Bone marrow aspirate smear.
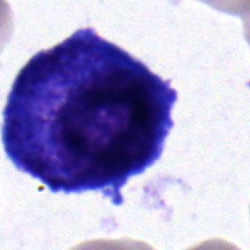 Cell type — plasmacyte.